Bone marrow smear:
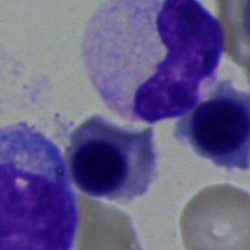 This is a normoblast.